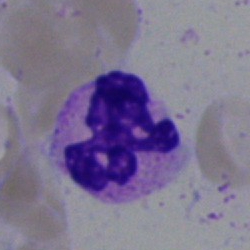 Q: Identify the cell.
A: This is a segmented neutrophil.